Bone marrow smear: 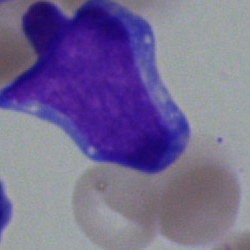 Classification: blast cell.